Bone marrow smear:
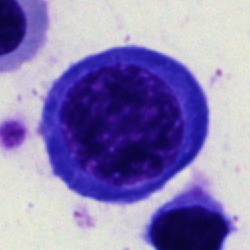

Q: Identify the cell.
A: Erythroblast.